May-Grünwald-Giemsa/Pappenheim stain · bone marrow aspirate smear:
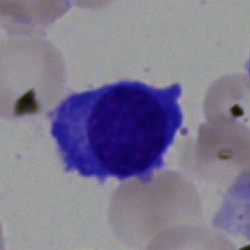
Cell = plasma cell.